Bone marrow smear — 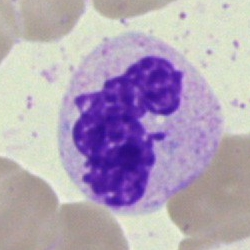

This is a neutrophil (segmented).